Bone marrow aspirate smear · 40× objective, oil immersion — 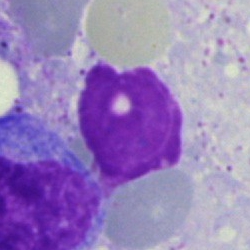 Q: What is shown here?
A: This is an artifact.